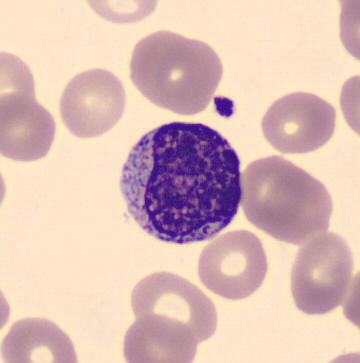Peripheral blood film.
Impression → myelocyte.